Bone marrow smear. 40× oil immersion. May-Grünwald-Giemsa stain — 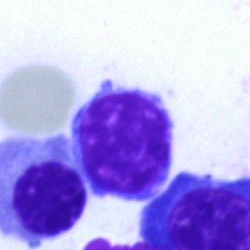
Cell at the center identified as a lymphocyte.